Bone marrow aspirate smear: 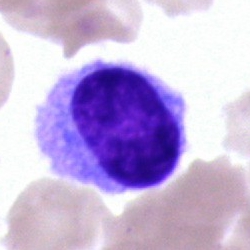Cell type: hairy cell.